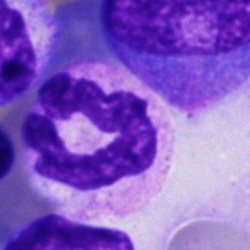Specimen: bone marrow aspirate smear.
Cell type: polymorphonuclear neutrophil.
Lineage: myeloid.